Bone marrow aspirate smear:
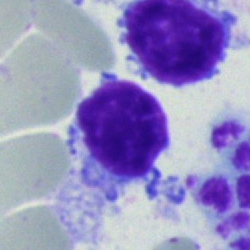

Q: What is shown here?
A: Lymphocyte.